Bone marrow smear · cell of interest centered in the field · MGG-stained:
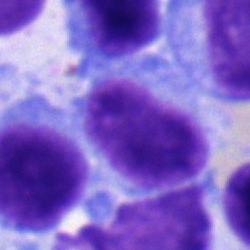

Cell at the center identified as a lymphocyte.